Bone marrow smear. May-Grünwald-Giemsa stain.
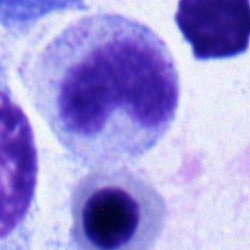Q: What is shown here?
A: It is a stab cell.